Bone marrow smear: 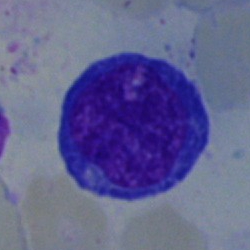Morphological class = blast.